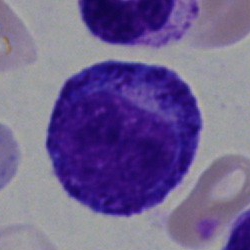 Classification = progranulocyte.